Field centered on one cell; bone marrow smear; brightfield microscopy, 40× oil immersion
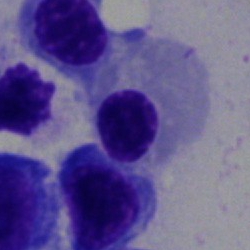 Morphology — erythroblast.